Peripheral blood film — 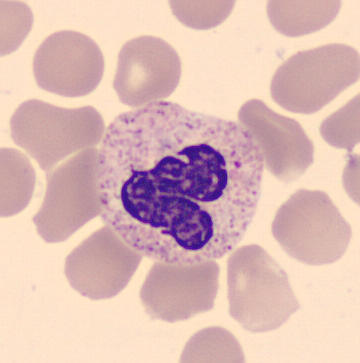Q: What cell is this?
A: A neutrophil (segmented).